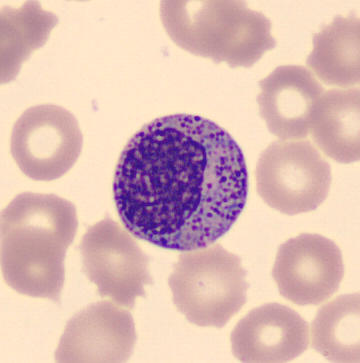

Morphology → myelocyte.